Bone marrow aspirate smear: 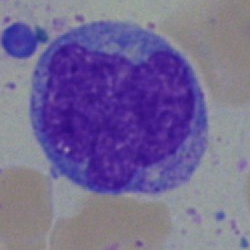 Q: What is shown here?
A: This is a blast.